Bone marrow smear — 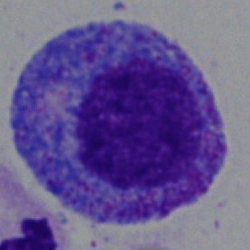 Progranulocyte.